Brightfield, 40× oil-immersion objective · bone marrow aspirate smear
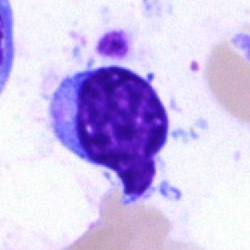 Morphology → lymphocyte.